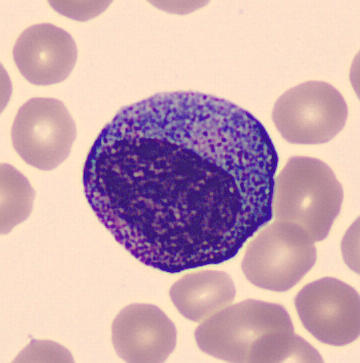

Acquisition: Peripheral blood film. 360×363. Imaged on a CellaVision DM96 analyser.
Q: What cell is this?
A: Progranulocyte.